Bone marrow aspirate smear — 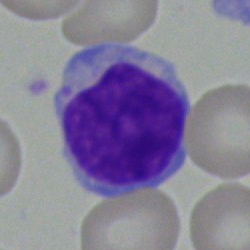 Q: What is the morphological classification of this cell?
A: This is a lymphocyte.